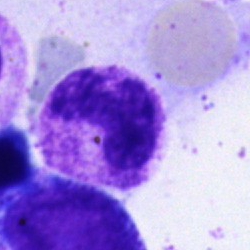
Morphology consistent with a segmented neutrophil.